Bone marrow aspirate smear; single-cell crop; 40× oil immersion.
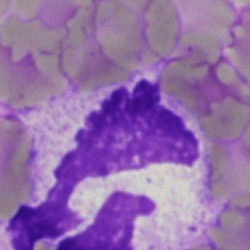Classification — artefact.